Bone marrow smear. 250 by 250 pixels — 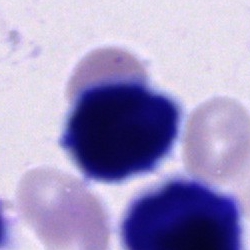

Q: Which cell type is shown here?
A: An unidentifiable cell.